Cell of interest centered in the field. Bone marrow aspirate smear
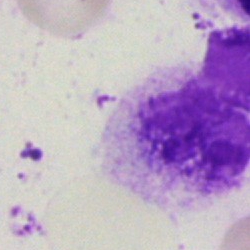
Morphology → artifact.